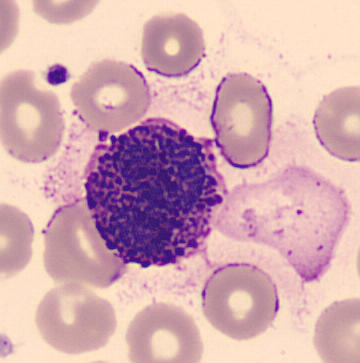
Identified as a basophil. MGG stain; CellaVision DM96; peripheral blood film.